Bone marrow smear:
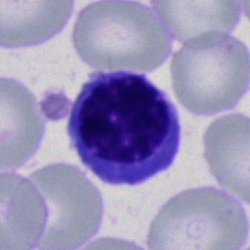 Q: Which cell type is shown here?
A: A nucleated red blood cell.